250 by 250 pixels; cell of interest centered in the field; bone marrow smear
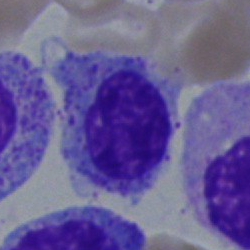
A myelocyte.